Bone marrow smear — 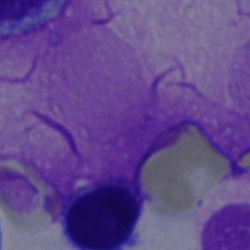

Specimen: bone marrow aspirate smear.
Classification: artefact.